400×400 px · peripheral blood film
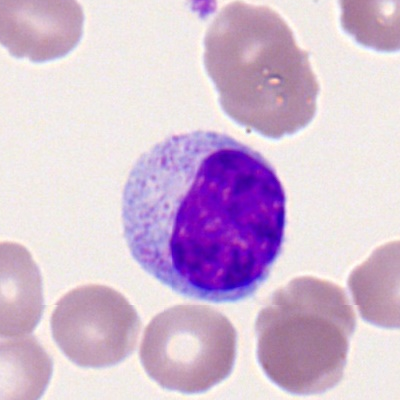

The cell shown is a lymphocyte.